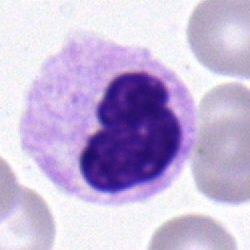 {"cell_type": "polymorphonuclear neutrophil", "lineage": "myeloid"}